Image size 250×250 · bone marrow smear — 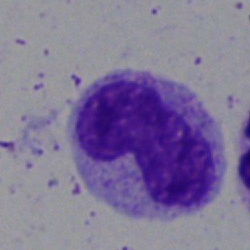 Impression — stab cell.